Peripheral blood smear:
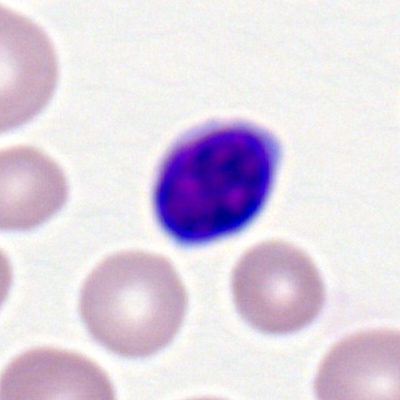 Q: What type of cell is this?
A: A lymphocyte.